Bone marrow smear:
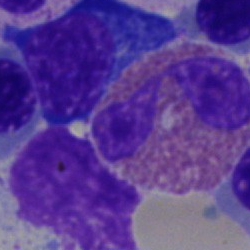

Q: What type of cell is this?
A: Eosinophilic granulocyte.